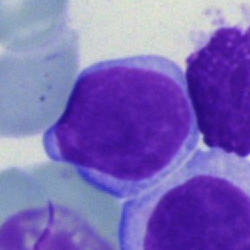 Cell at the center identified as a lymphocyte.